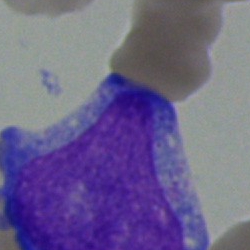{"cell_type": "basophil", "lineage": "myeloid"}